Brightfield microscopy, 40× oil immersion. Bone marrow smear:
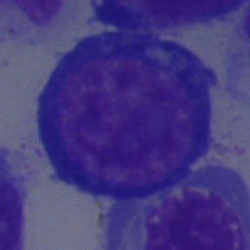

Morphology — nucleated red blood cell.